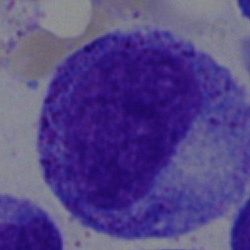 Specimen: bone marrow aspirate smear.
Classification: progranulocyte.